Bone marrow smear — 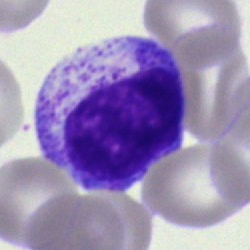Morphology consistent with a myelocyte.